Bone marrow smear
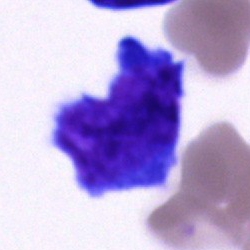

{"cell_type": "blast"}